Peripheral blood film.
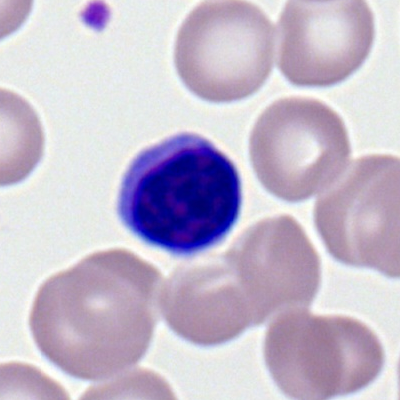Showing a typical lymphocyte.